Bone marrow smear.
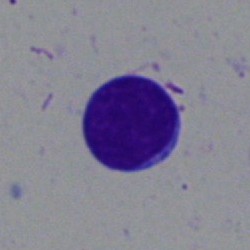Showing a lymphocyte.